Bone marrow smear — 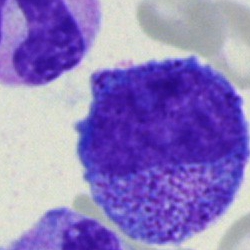

Progranulocyte.